Bone marrow aspirate smear · brightfield microscopy, 40× oil immersion
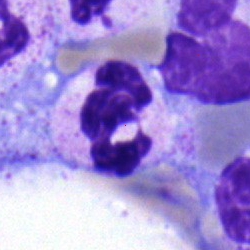
A neutrophil (segmented).